Bone marrow smear; single-cell crop: 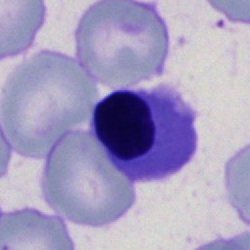 Classification: nucleated red blood cell.